Bone marrow aspirate smear: 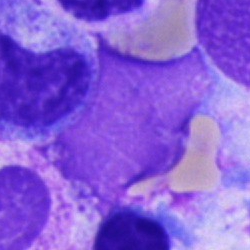
This is an artefact.